Bone marrow smear; field centered on one cell; brightfield, 40× oil-immersion objective: 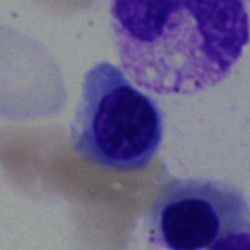

This is a nucleated red blood cell.